May-Grünwald-Giemsa stain · bone marrow aspirate smear · field centered on one cell — 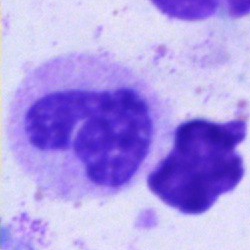The cell is neutrophil (segmented).